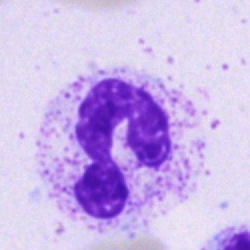

Impression → neutrophil (segmented).